Bone marrow smear.
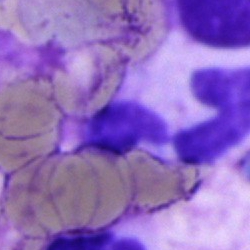 Q: What is the morphological classification of this cell?
A: A polymorphonuclear neutrophil.